Bone marrow smear; 250 by 250 pixels; Pappenheim-stained — 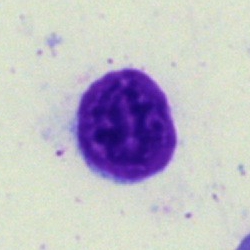 The classification is artefact.